Bone marrow aspirate smear · Pappenheim-stained · image size 250×250
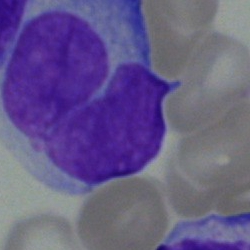Q: Which cell type is shown here?
A: This is a blast.